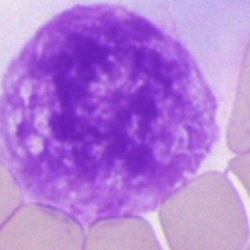

Specimen: bone marrow aspirate smear.
Cell type: artefact.